Bone marrow aspirate smear
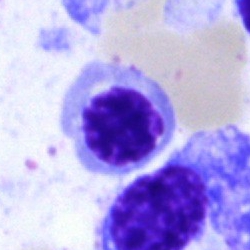

Showing an erythroblast.